Bone marrow smear. Image size 250×250.
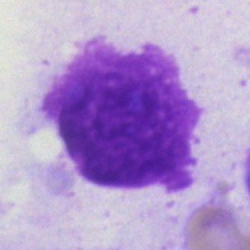Morphology consistent with an artefact.